40× oil immersion; bone marrow smear; May-Grünwald-Giemsa stain:
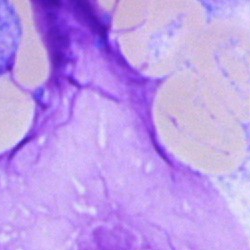

Artefact.